Pappenheim-stained; bone marrow smear; cropped around one cell — 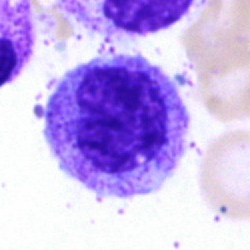Cell type = myelocyte.